Bone marrow smear:
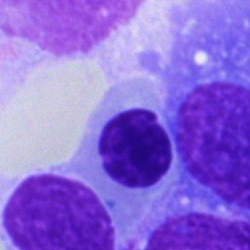 An erythroblast.